Bone marrow aspirate smear — 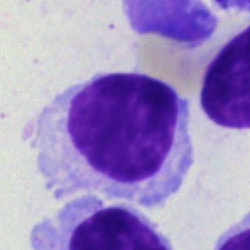Classification — lymphocyte.